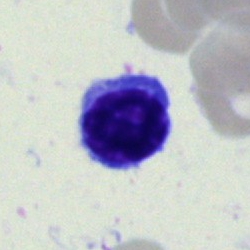
Morphology → lymphocyte.